Bone marrow smear:
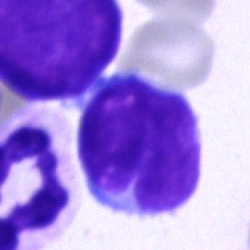Morphology consistent with a blast.